Bone marrow aspirate smear:
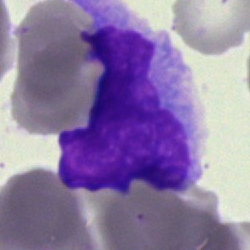Showing an artifact.